Bone marrow smear: 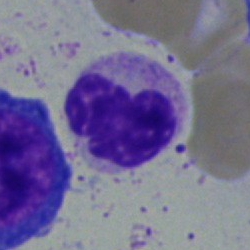

Specimen: bone marrow smear.
Cell: stab cell.
Lineage: myeloid.